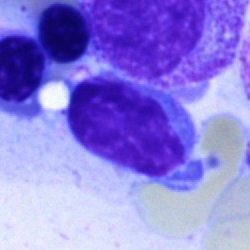Showing a lymphocyte.